Peripheral blood smear · 400×400 px · Romanowsky-stained
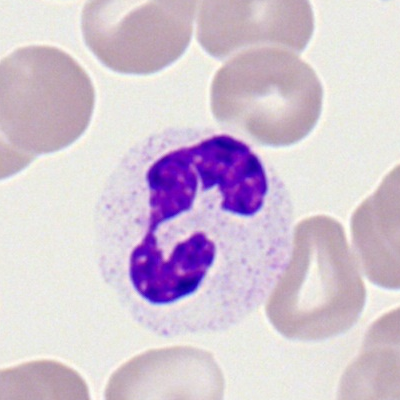 Specimen: peripheral blood smear.
Cell type: segmented neutrophil.
Lineage: myeloid.